Cropped around one cell. Bone marrow smear.
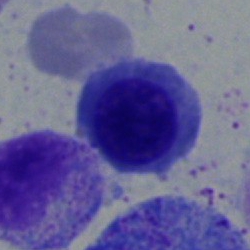
Classification = nucleated red blood cell.